Bone marrow aspirate smear. Pappenheim-stained. Brightfield, 40× oil-immersion objective.
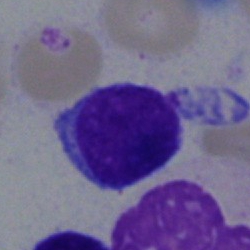Showing a lymphocyte.